Bone marrow smear; May-Grünwald-Giemsa stain; single-cell crop.
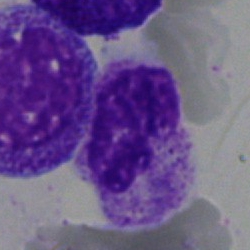Classification — neutrophil (segmented).